Bone marrow aspirate smear: 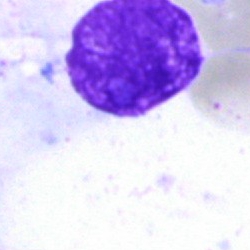 This is an artefact.